Field centered on one cell. Bone marrow smear:
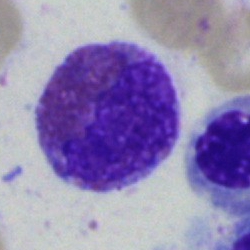
Eosinophil.